Bone marrow smear · Pappenheim-stained.
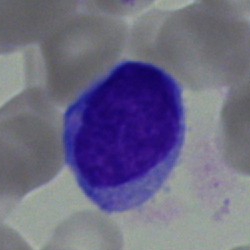The cell type is blast.